Image size 250×250 · bone marrow aspirate smear · cropped around one cell — 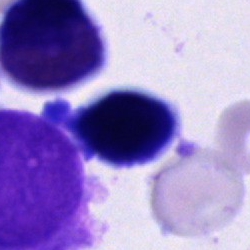
Morphology consistent with an unidentifiable cell.